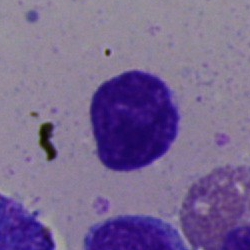

Q: What is shown here?
A: This is a lymphocyte.